Bone marrow smear:
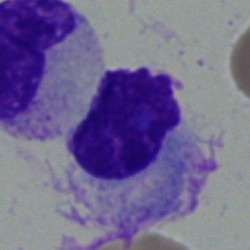 Cell: artifact.